Bone marrow smear.
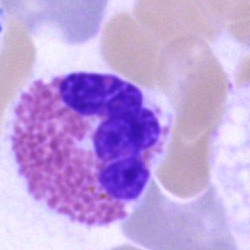

Morphological class — eosinophil.